100× objective, oil immersion; peripheral blood film; Romanowsky stain — 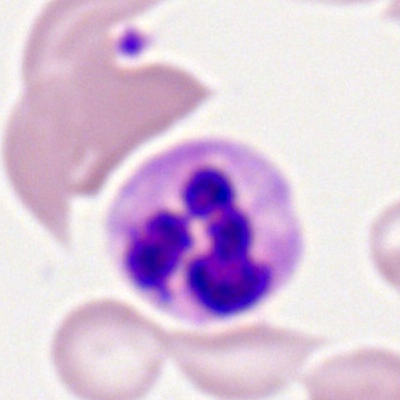

Impression → neutrophil (segmented).